40× objective, oil immersion · image size 250×250 · bone marrow aspirate smear
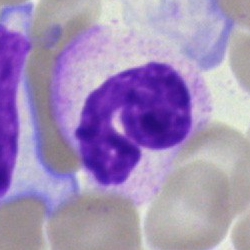 Cell — polymorphonuclear neutrophil.